Bone marrow aspirate smear:
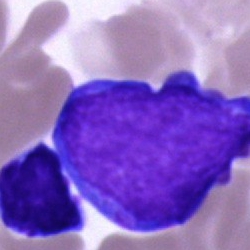Blast.